Brightfield, 100× oil-immersion objective · peripheral blood smear — 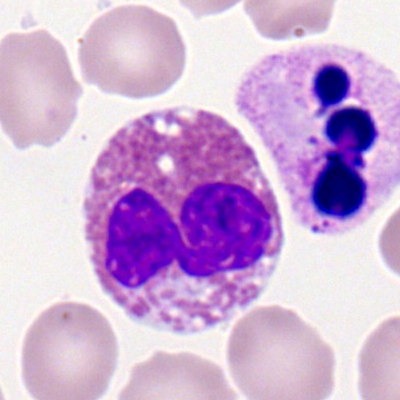 Morphology — eosinophil.